Peripheral blood film
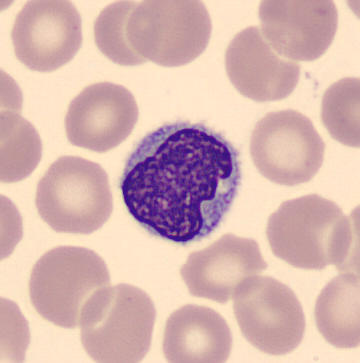

Specimen: peripheral blood film.
Cell type: lymphocyte.